Bone marrow aspirate smear:
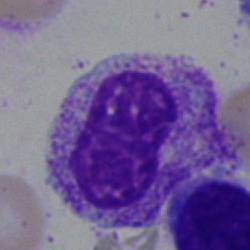
Q: What type of cell is this?
A: It is a band-form neutrophil.